Bone marrow aspirate smear
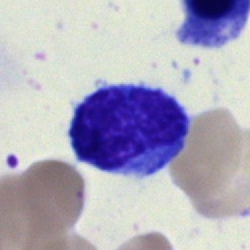The cell shown is a lymphocyte.